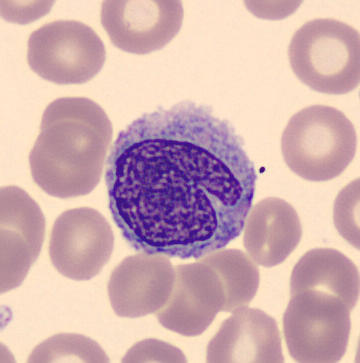 Preparation: CellaVision DM96 digital cell image · peripheral blood film · 360×363. Cell at the center identified as a monocyte.